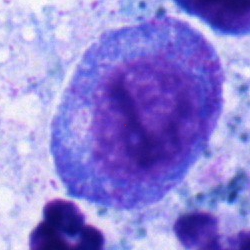 Q: What is shown here?
A: It is a progranulocyte.